Bone marrow aspirate smear.
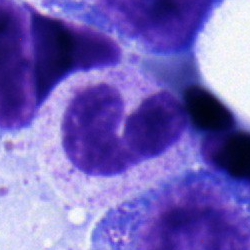Polymorphonuclear neutrophil.